40× objective, oil immersion · bone marrow aspirate smear: 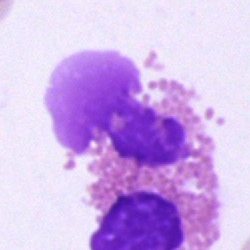

The classification is eosinophil.